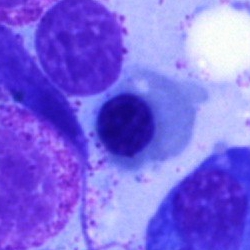 Q: What is shown here?
A: It is an erythroblast.